250 by 250 pixels · May-Grünwald-Giemsa stain · bone marrow smear: 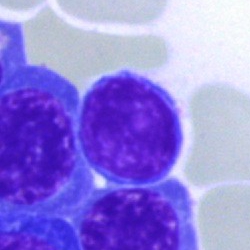

Q: Identify the cell.
A: It is a lymphocyte.